Bone marrow smear. Brightfield microscopy, 40× oil immersion
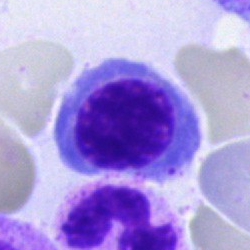

Q: Identify the cell.
A: This is an erythroblast.